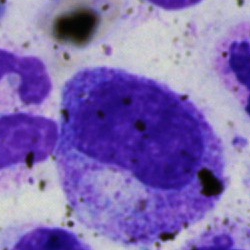
Single-cell crop from a bone marrow smear: metamyelocyte.